Bone marrow aspirate smear — 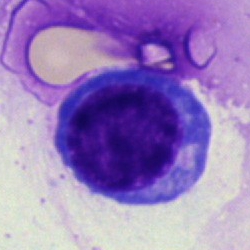 Impression → normoblast.